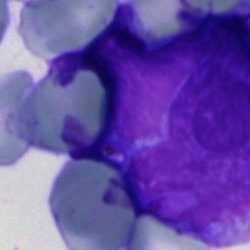 Morphology → blast.